Bone marrow aspirate smear · single-cell crop:
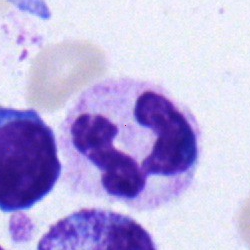
The cell shown is a neutrophil (segmented).